Bone marrow aspirate smear
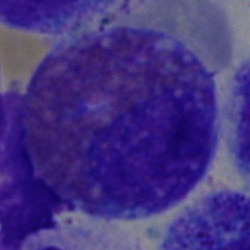

Cell type = eosinophilic granulocyte.